Bone marrow aspirate smear:
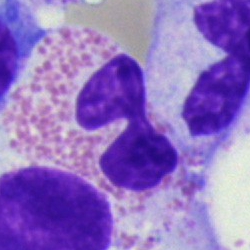
Showing an eosinophilic granulocyte.